Single-cell crop. Bone marrow smear — 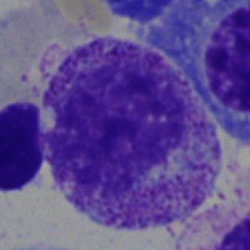

This is a myelocyte.